May-Grünwald-Giemsa/Pappenheim stain. Bone marrow aspirate smear:
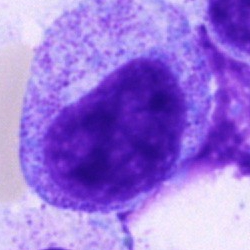

This is a promyelocyte.